40× oil immersion; bone marrow aspirate smear: 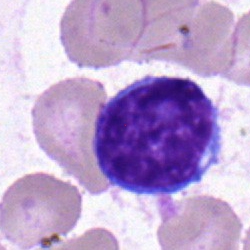

This is a lymphocyte.